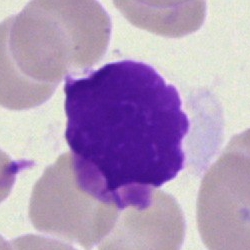
Q: What is shown here?
A: An artifact.